MGG-stained. Brightfield microscopy, 40× oil immersion. Bone marrow aspirate smear — 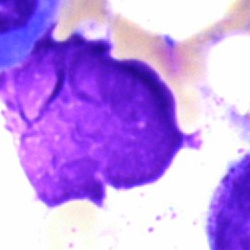
An artifact.